Bone marrow smear: 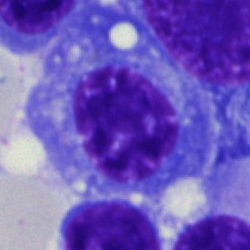Cell type — plasma cell.